Bone marrow aspirate smear.
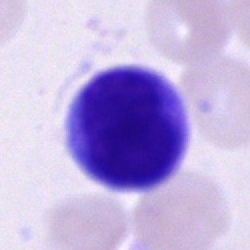

Morphological class: unidentifiable cell.